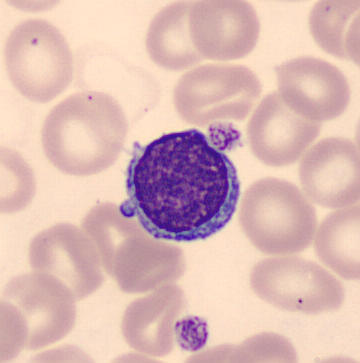

Peripheral blood smear.

Q: What is shown here?
A: It is a lymphocyte.